Single-cell crop. Bone marrow aspirate smear
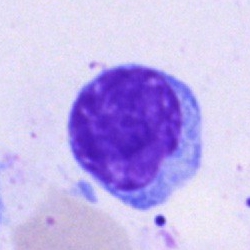{"cell_type": "lymphocyte", "lineage": "lymphoid"}